400 by 400 pixels · peripheral blood smear: 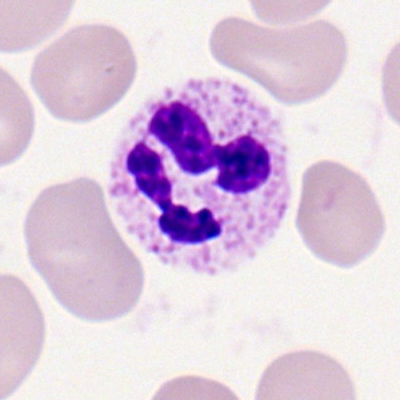

Specimen: peripheral blood smear.
Cell type: neutrophil (segmented).